Bone marrow aspirate smear. 40× oil immersion:
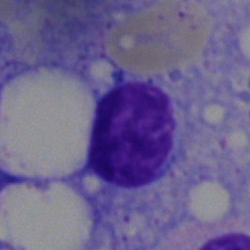Classification = lymphocyte.